40× objective, oil immersion; cell of interest centered in the field; bone marrow aspirate smear — 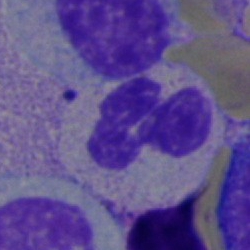 Specimen: bone marrow smear.
Classification: segmented neutrophil.
Lineage: myeloid.